Bone marrow aspirate smear · 40× objective, oil immersion · 250 by 250 pixels.
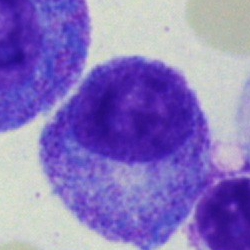

Specimen: bone marrow smear.
Cell: promyelocyte.
Lineage: myeloid.